250×250 px · bone marrow aspirate smear — 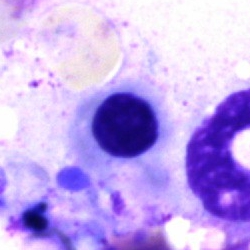Specimen: bone marrow smear.
Cell type: nucleated red cell.
Lineage: erythroid.